Peripheral blood smear
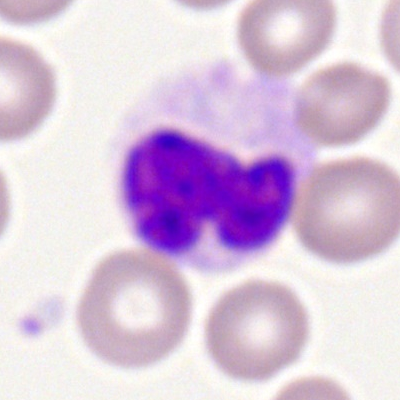Cell: neutrophil (segmented).